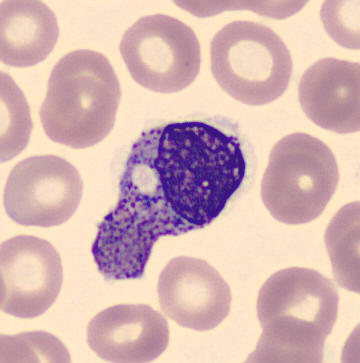 Q: What is this?
A: This is a metamyelocyte.
Preparation: Peripheral blood smear.